Bone marrow aspirate smear:
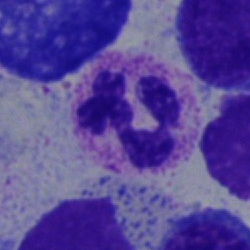 Classification: segmented neutrophil.